Bone marrow aspirate smear: 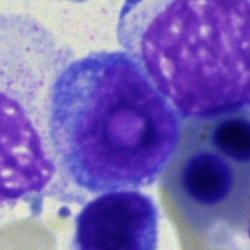Showing a blast cell.